250×250 px; bone marrow aspirate smear.
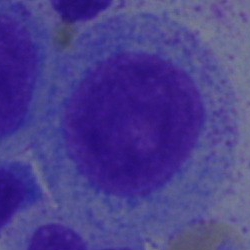
Q: What cell is this?
A: A myelocyte.